Bone marrow smear · 40× oil immersion — 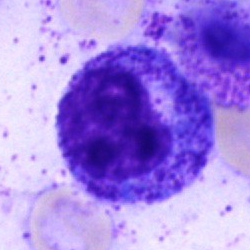

A promyelocyte.